Bone marrow aspirate smear
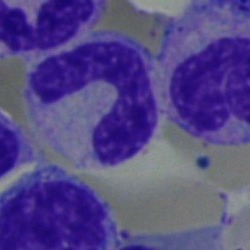Q: What is the morphological classification of this cell?
A: This is a stab cell.